Bone marrow aspirate smear: 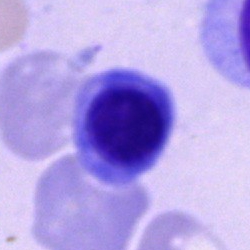

Q: What is shown here?
A: It is an erythroblast.